Brightfield, 40× oil-immersion objective · bone marrow smear — 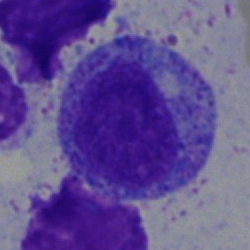

Cell: myelocyte.